Bone marrow smear:
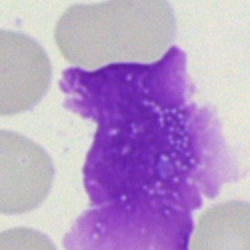Cell at the center identified as an artefact.